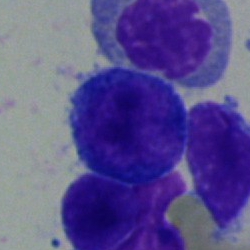
Q: Identify the cell.
A: This is a pronormoblast.